Bone marrow smear:
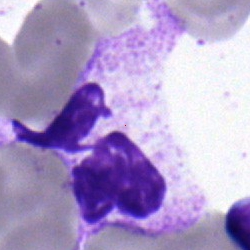
Morphological class: neutrophil (segmented).